May-Grünwald-Giemsa stain. Bone marrow aspirate smear
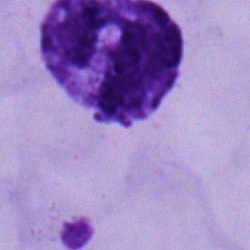
Showing a polymorphonuclear neutrophil.